May-Grünwald-Giemsa stain. Bone marrow aspirate smear: 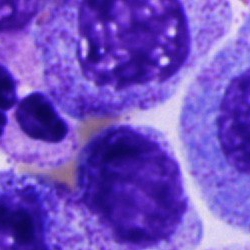

Unidentifiable cell.